Bone marrow aspirate smear
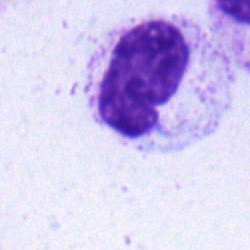{"cell_type": "metamyelocyte", "lineage": "myeloid"}